Bone marrow smear — 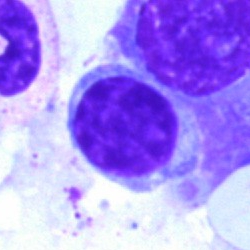

Specimen: bone marrow aspirate smear.
Cell type: lymphocyte.
Lineage: lymphoid.